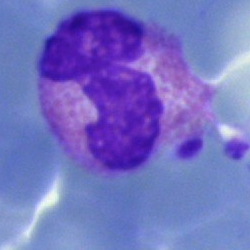 Impression — eosinophilic granulocyte.